Bone marrow aspirate smear: 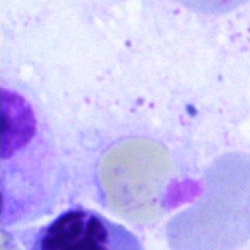 Showing an artefact.